Brightfield, 40× oil-immersion objective. Bone marrow aspirate smear. Cell of interest centered in the field.
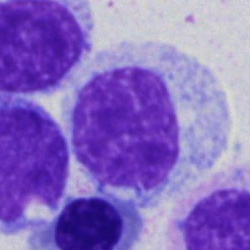{"cell_type": "myelocyte", "lineage": "myeloid"}